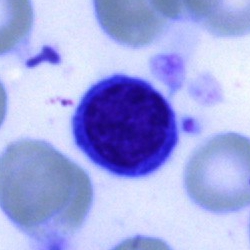
Specimen: bone marrow aspirate smear.
Classification: lymphocyte.
Lineage: lymphoid.